Bone marrow smear; field centered on one cell: 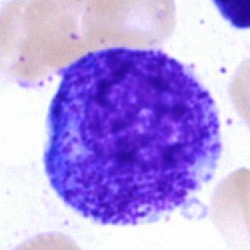Morphology consistent with a progranulocyte.